Bone marrow aspirate smear
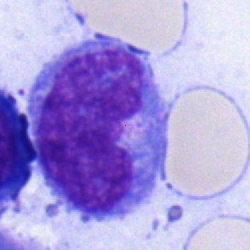

{"cell_type": "monocyte", "lineage": "myeloid"}